Bone marrow aspirate smear. Single-cell crop. 250 by 250 pixels — 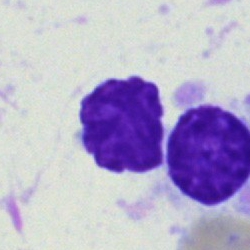 {"cell_type": "artefact"}